Brightfield, 40× oil-immersion objective. Bone marrow smear — 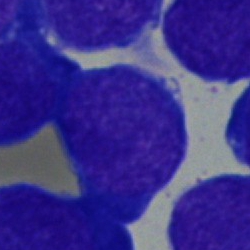

Specimen: bone marrow smear.
Morphological class: blast cell.